Bone marrow smear
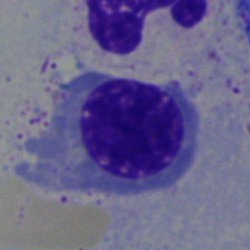

The cell type is erythroblast.